Peripheral blood smear — 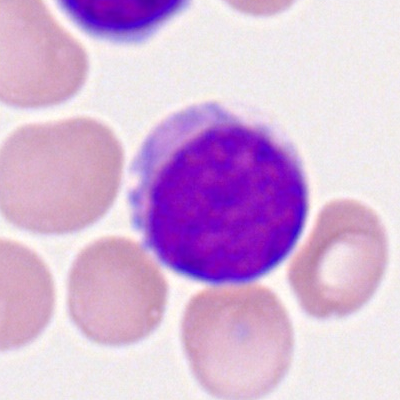Q: What type of cell is this?
A: A lymphocyte.